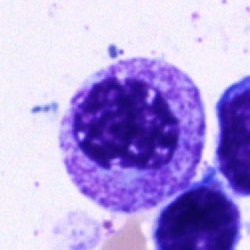

Morphology — myelocyte.